Romanowsky-stained. Peripheral blood smear — 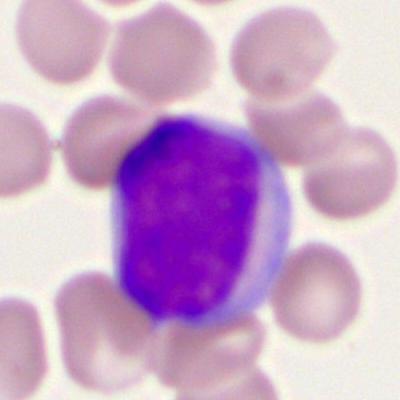
The cell shown is a myeloid blast.